Bone marrow smear — 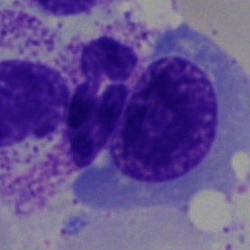 The morphological class is nucleated red cell.